Bone marrow smear; field centered on one cell; Pappenheim-stained: 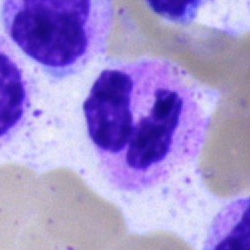 Q: Which cell type is shown here?
A: It is a segmented neutrophil.